Bone marrow smear · image size 250×250:
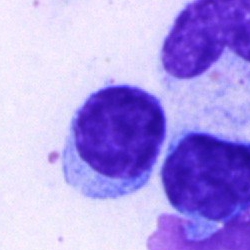This is a lymphocyte.